Single-cell crop · bone marrow smear · image size 250×250
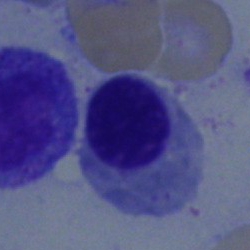Showing an erythroblast.